Bone marrow smear — 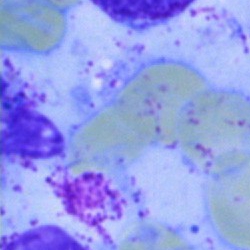
This is an artefact.